Bone marrow aspirate smear
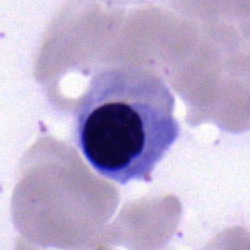Q: Which cell type is shown here?
A: This is a nucleated red blood cell.